Bone marrow aspirate smear; cell of interest centered in the field: 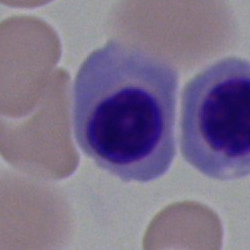
Q: What type of cell is this?
A: A normoblast.